Bone marrow aspirate smear
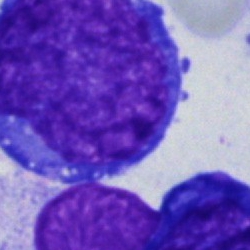
Impression — blast cell.